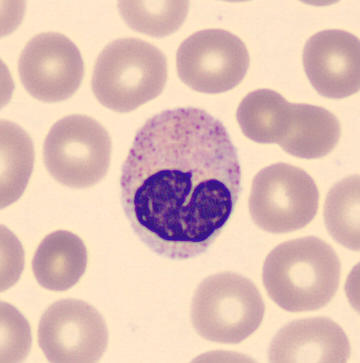
Specimen: peripheral blood smear.
Cell type: stab cell.
Lineage: myeloid.